Bone marrow smear.
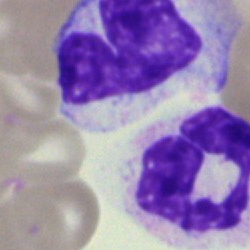 Morphology consistent with a polymorphonuclear neutrophil.